Bone marrow smear; Pappenheim-stained:
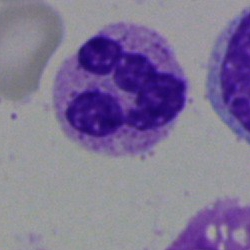 This is a polymorphonuclear neutrophil.